Bone marrow smear — 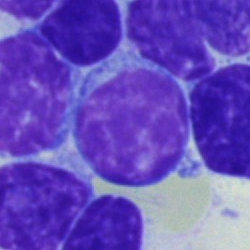
Morphological class — lymphocyte.